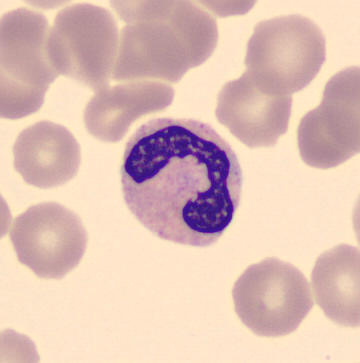

Morphology → band neutrophil.